Cell of interest centered in the field · bone marrow aspirate smear:
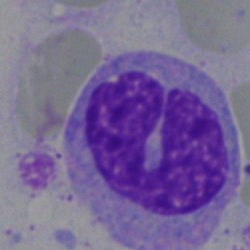 Monocyte.